Bone marrow aspirate smear:
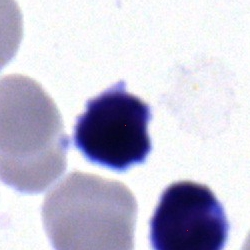A lymphocyte.